May-Grünwald-Giemsa/Pappenheim stain · bone marrow aspirate smear:
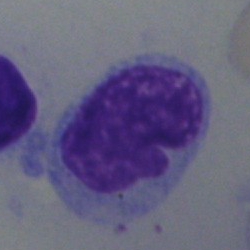Cell — monocyte.